Bone marrow smear. Cropped around one cell. May-Grünwald-Giemsa/Pappenheim stain:
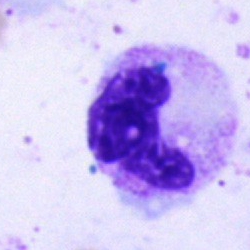 Cell type — polymorphonuclear neutrophil.